250×250 · bone marrow aspirate smear
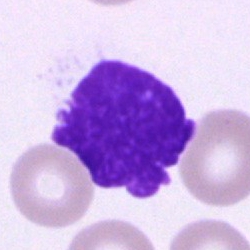 Cell — artifact.